Bone marrow smear:
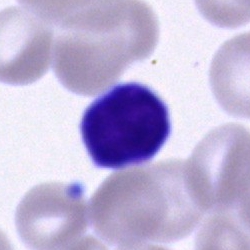

Specimen: bone marrow smear.
Classification: lymphocyte.